May-Grünwald-Giemsa/Pappenheim stain. Bone marrow aspirate smear. Cropped around one cell: 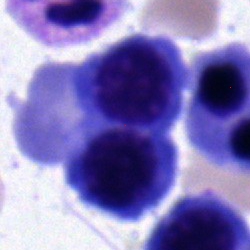Morphology — erythroblast.